Bone marrow smear: 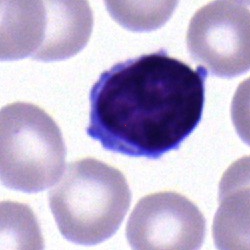 Q: Which cell type is shown here?
A: Lymphocyte.